Bone marrow aspirate smear: 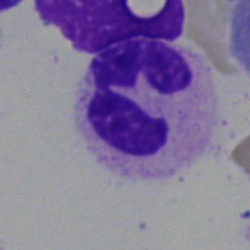 Q: What type of cell is this?
A: Neutrophil (segmented).